Field centered on one cell. Bone marrow aspirate smear.
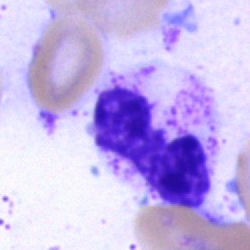

Cell — band-form neutrophil.